Brightfield microscopy, 40× oil immersion; May-Grünwald-Giemsa stain; bone marrow smear — 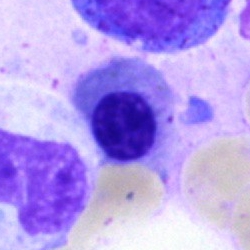
Morphology → normoblast.